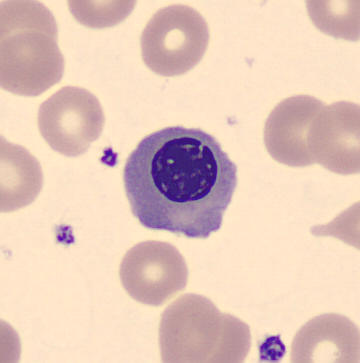The morphological class is nucleated red blood cell. Image: Peripheral blood film.